Bone marrow aspirate smear: 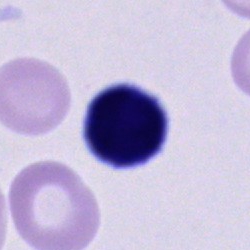Morphological class = unidentifiable cell.